Bone marrow aspirate smear — 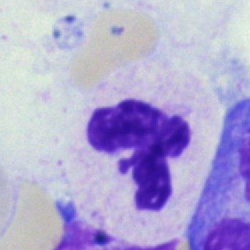Q: What cell is this?
A: This is a neutrophil (segmented).